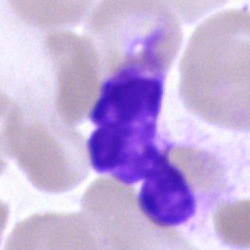Impression → artifact.